Bone marrow aspirate smear — 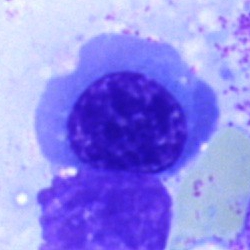Q: What cell is this?
A: An erythroblast.